Bone marrow smear:
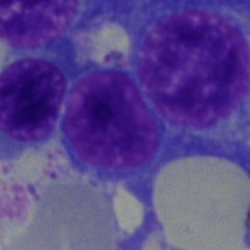Q: What is shown here?
A: Lymphocyte.